Bone marrow smear; field centered on one cell; image size 250×250:
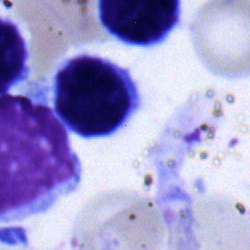Q: Which cell type is shown here?
A: This is a lymphocyte.